250 by 250 pixels. May-Grünwald-Giemsa/Pappenheim stain. Bone marrow aspirate smear: 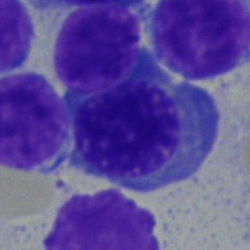Classification = erythroblast.